Bone marrow aspirate smear — 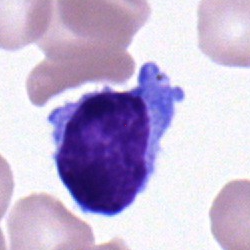 The cell type is lymphocyte.